Bone marrow smear.
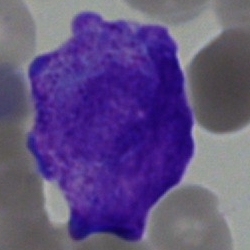 Blast.